Bone marrow smear: 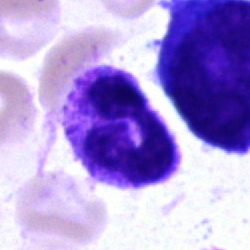
The cell shown is a polymorphonuclear neutrophil.